250 by 250 pixels; bone marrow aspirate smear; brightfield, 40× oil-immersion objective
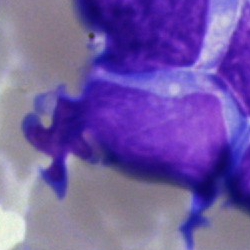A blast cell.